Bone marrow aspirate smear. Brightfield, 40× oil-immersion objective. MGG-stained: 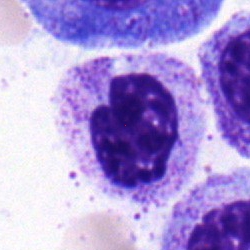 Q: What is the morphological classification of this cell?
A: Metamyelocyte.